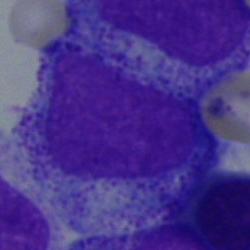
Impression → myelocyte.